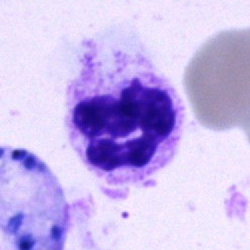 Bone marrow aspirate smear, cell at the center — segmented neutrophil.